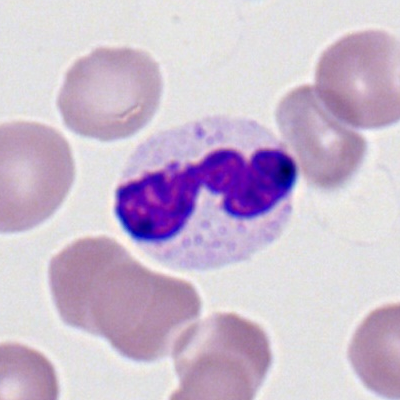

The cell is neutrophil (segmented).